40× objective, oil immersion. 250×250. Bone marrow aspirate smear
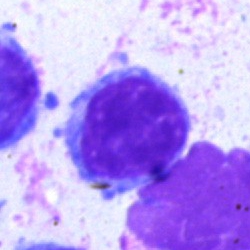The cell shown is a lymphocyte.